Bone marrow smear:
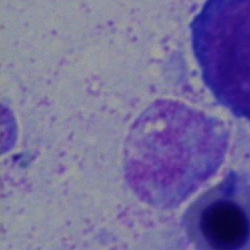 The classification is artifact.